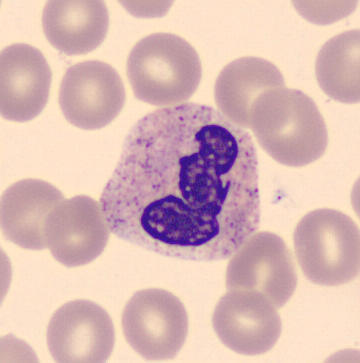
Peripheral blood smear.
Identified as a polymorphonuclear neutrophil.